Bone marrow aspirate smear
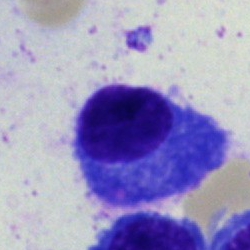Morphology consistent with a plasma cell.